Bone marrow smear.
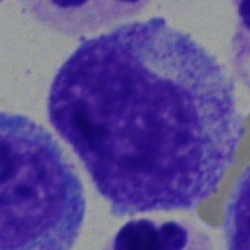 {"cell_type": "myelocyte"}